Bone marrow smear; 250 by 250 pixels — 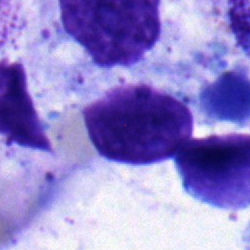
This is a lymphocyte.